Brightfield, 40× oil-immersion objective; bone marrow aspirate smear — 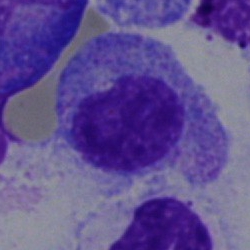

This is a myelocyte.